Peripheral blood smear · 400×400 px: 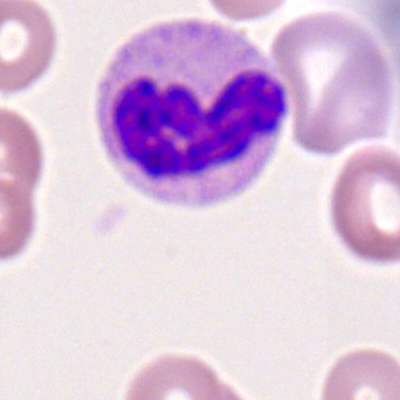

Showing a polymorphonuclear neutrophil.